Peripheral blood film: 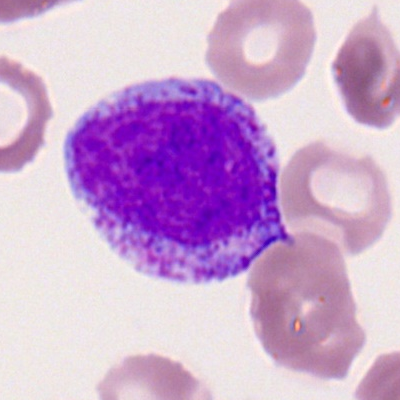
Morphological class — myelocyte.